Bone marrow smear: 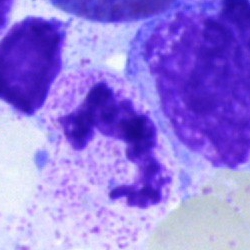

{"cell_type": "polymorphonuclear neutrophil"}